Bone marrow aspirate smear
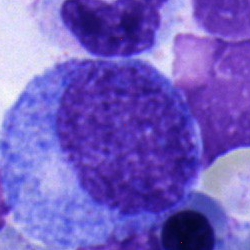A promyelocyte.